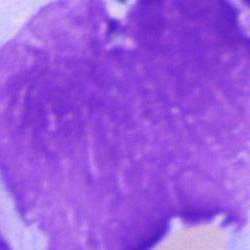Morphology — artefact.